Cropped around one cell · 250×250 · bone marrow smear: 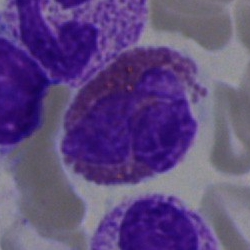
An eosinophilic granulocyte.